Bone marrow smear:
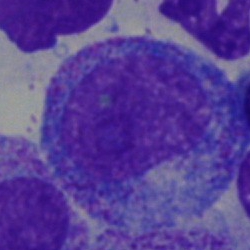 Cell at the center identified as a promyelocyte.